Bone marrow aspirate smear.
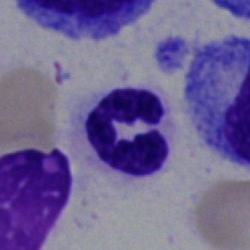

Cell at the center identified as a neutrophil (segmented).